Bone marrow aspirate smear.
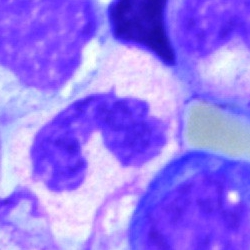
Morphology consistent with a neutrophil (segmented).